Bone marrow aspirate smear: 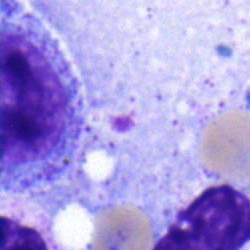Showing a promyelocyte.